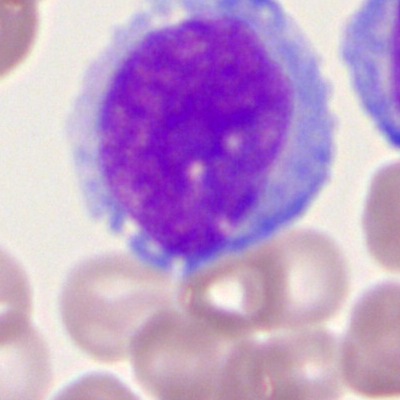
Cell — monocyte.